40× oil immersion. Bone marrow aspirate smear
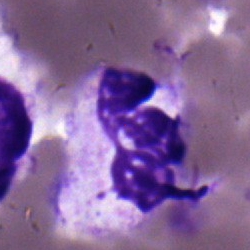

Q: What is the morphological classification of this cell?
A: This is a segmented neutrophil.